Single-cell crop. Bone marrow aspirate smear.
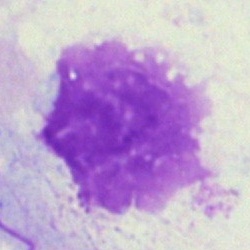Cell type: artefact.